May-Grünwald-Giemsa stain; bone marrow aspirate smear; single-cell crop — 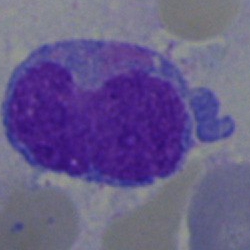 Specimen: bone marrow aspirate smear.
Classification: blast.